Bone marrow aspirate smear:
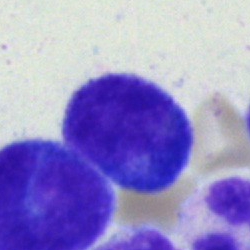 Cell = proerythroblast.